MGG-stained; bone marrow aspirate smear; image size 250×250: 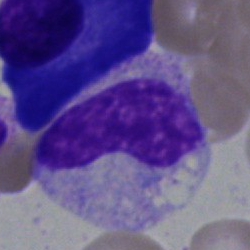Q: What type of cell is this?
A: Band neutrophil.